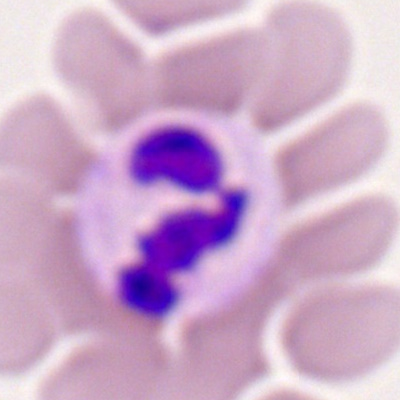
Segmented neutrophil.